MGG-stained. Bone marrow smear. 250×250 px
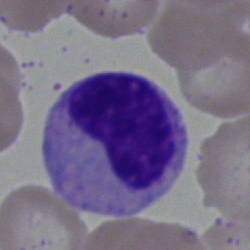 Impression → metamyelocyte.